Bone marrow aspirate smear. 250×250: 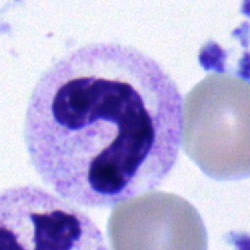 A stab cell.